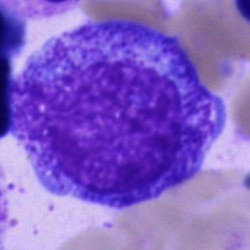

A progranulocyte.